Bone marrow smear: 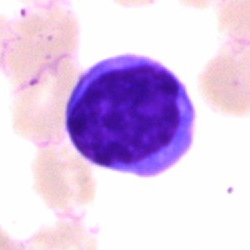 Cell type: lymphocyte.